Brightfield microscopy, 40× oil immersion · bone marrow aspirate smear: 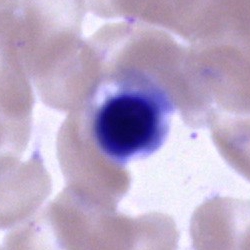Impression → erythroblast.